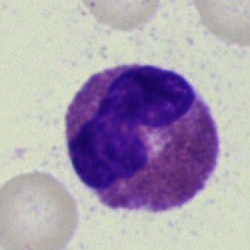
The classification is eosinophil.